Peripheral blood film
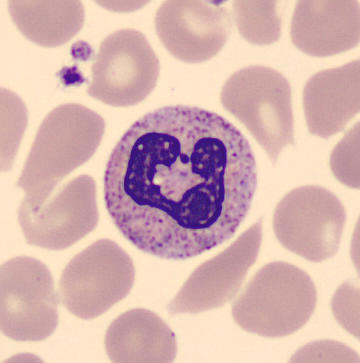Q: What is this?
A: This is a stab cell.